Bone marrow aspirate smear.
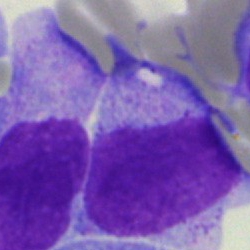 {"cell_type": "blast"}